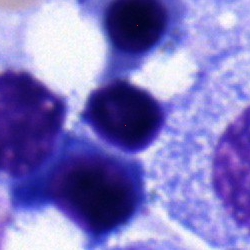 Bone marrow smear showing a normoblast.